Bone marrow smear. Field centered on one cell: 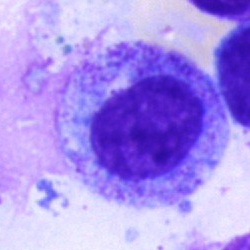Cell type: promyelocyte.